Image size 250×250. Bone marrow smear.
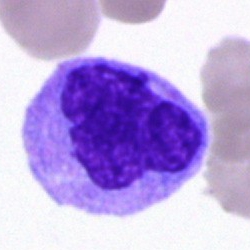

Q: What is the morphological classification of this cell?
A: Monocyte.